Bone marrow smear:
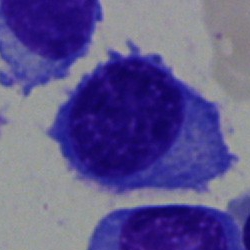
Q: What is shown here?
A: This is a plasmacyte.